Peripheral blood smear. 400 by 400 pixels.
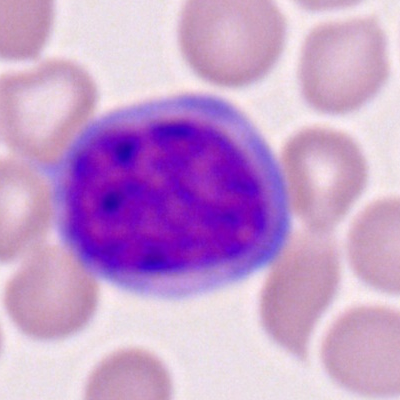
A monocyte.